Bone marrow aspirate smear: 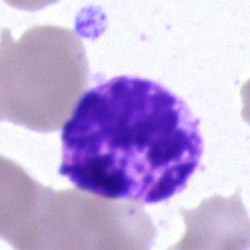The cell type is basophil.